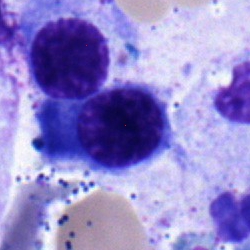
Cell: normoblast.